Romanowsky-stained · peripheral blood smear: 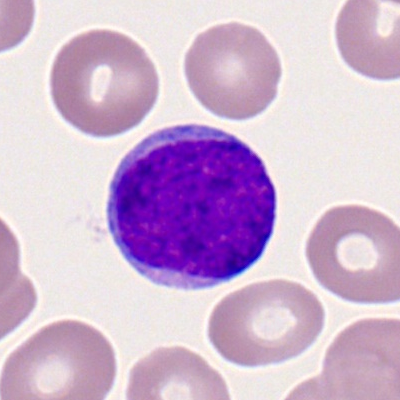 Morphology consistent with a myeloblast.